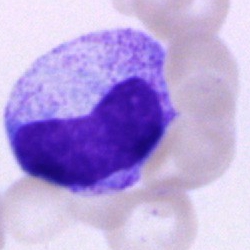

Metamyelocyte.